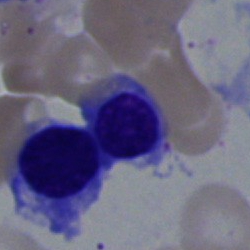 Morphology → nucleated red blood cell.